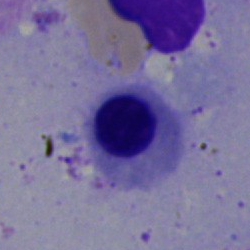The classification is nucleated red blood cell.